Bone marrow smear; 40× oil immersion — 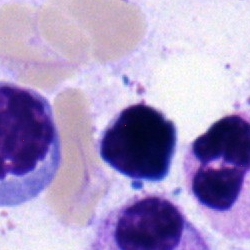

Specimen: bone marrow smear.
Cell type: lymphocyte.
Lineage: lymphoid.